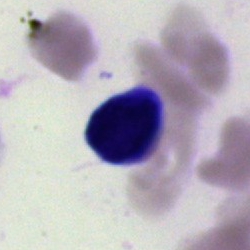The cell shown is an artifact.